Bone marrow aspirate smear — 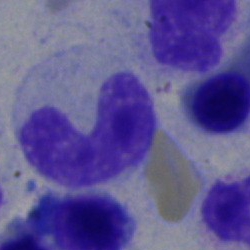
Band neutrophil.